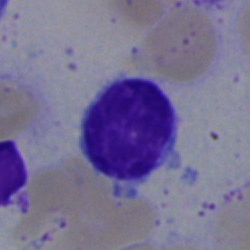
The cell type is lymphocyte.